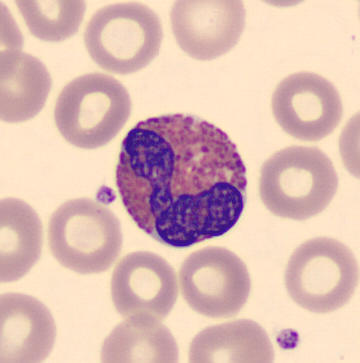 Morphology → eosinophilic granulocyte.